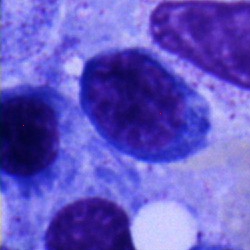Showing a progranulocyte.